Bone marrow aspirate smear
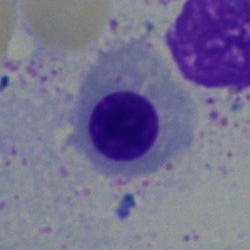
The classification is erythroblast.